Bone marrow aspirate smear
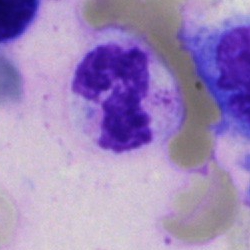
Cell: polymorphonuclear neutrophil.